Bone marrow smear — 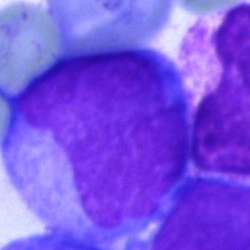

Cell type: blast cell.